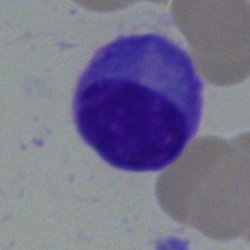Morphological class — plasma cell.